Bone marrow aspirate smear — 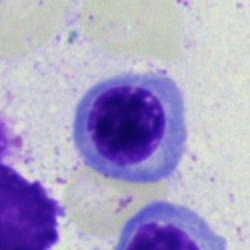Impression → nucleated red blood cell.